Cell of interest centered in the field · bone marrow smear: 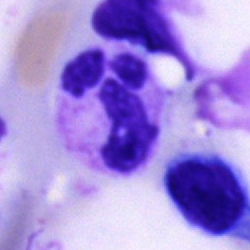
Morphology consistent with a polymorphonuclear neutrophil.